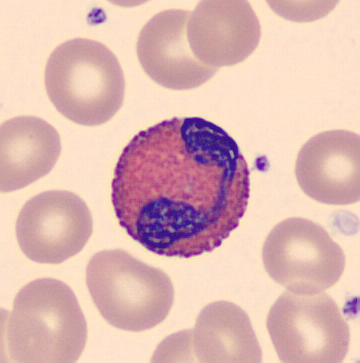

Peripheral blood smear; CellaVision DM96 digital cell image.

Morphology consistent with an eosinophil.